Cropped around one cell; bone marrow aspirate smear: 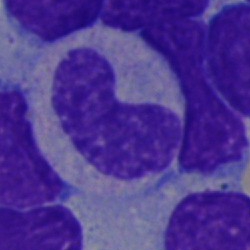

Q: Identify the cell.
A: Stab cell.